Bone marrow aspirate smear · 40× objective, oil immersion: 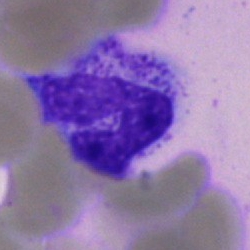 Specimen: bone marrow aspirate smear.
Morphological class: band neutrophil.
Lineage: myeloid.